Bone marrow aspirate smear:
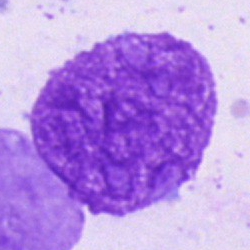Specimen: bone marrow smear.
Morphological class: artifact.